Bone marrow smear
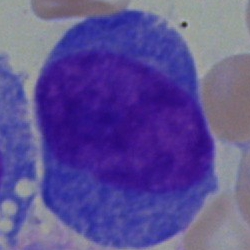

Q: What type of cell is this?
A: This is a blast.